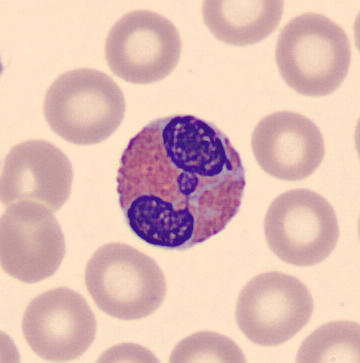 Q: What is this?
A: Eosinophilic granulocyte. Image: 360×363 px · peripheral blood smear.